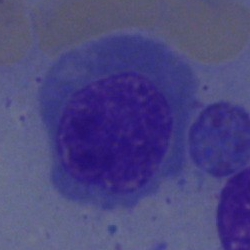

The cell type is normoblast.